Bone marrow smear; May-Grünwald-Giemsa/Pappenheim stain; cropped around one cell:
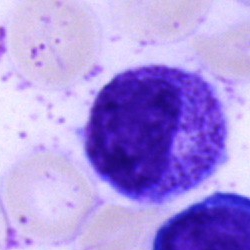
{"cell_type": "progranulocyte", "lineage": "myeloid"}